40× oil immersion. Bone marrow aspirate smear. Image size 250×250.
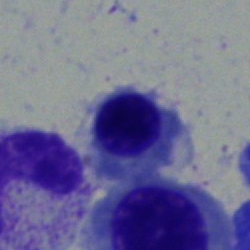Classification = erythroblast.